Bone marrow smear · 40× oil immersion · May-Grünwald-Giemsa stain — 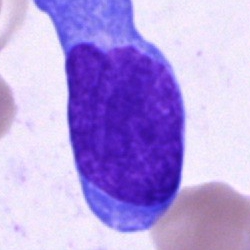 The cell shown is a blast.